250×250; bone marrow aspirate smear; cropped around one cell — 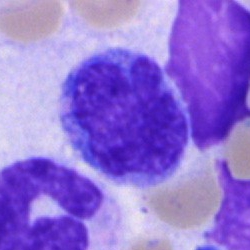

This is a monocyte.